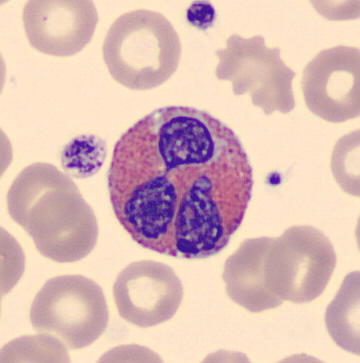
The cell shown is an eosinophilic granulocyte. Peripheral blood film.